Brightfield microscopy, 40× oil immersion · bone marrow aspirate smear: 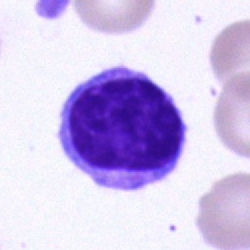

Specimen: bone marrow smear.
Morphological class: lymphocyte.